40× objective, oil immersion. Bone marrow smear:
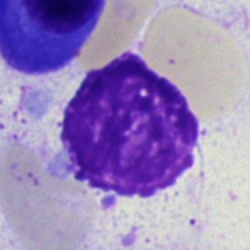

Q: What is shown here?
A: It is an artefact.